Bone marrow aspirate smear
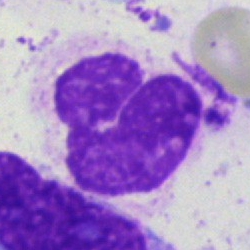

An artefact.